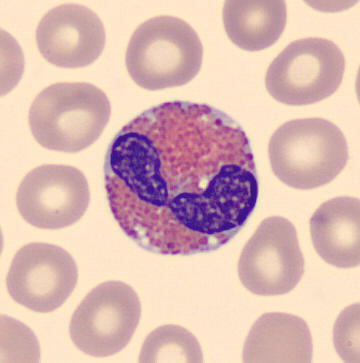 Showing an eosinophil. Peripheral blood film.